Bone marrow aspirate smear: 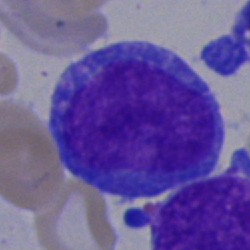Cell type = blast cell.